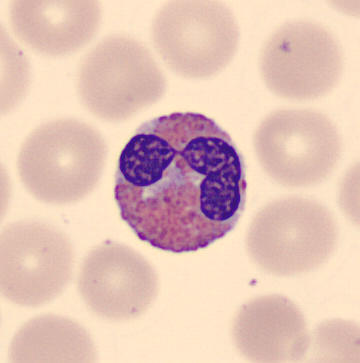

Morphology → eosinophil.
Acquisition: Peripheral blood smear.